Bone marrow aspirate smear. Brightfield microscopy, 40× oil immersion — 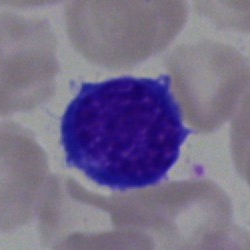 Q: Which cell type is shown here?
A: A lymphocyte.